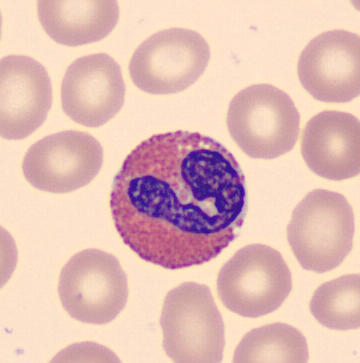

Morphology consistent with an eosinophilic granulocyte.